Bone marrow aspirate smear
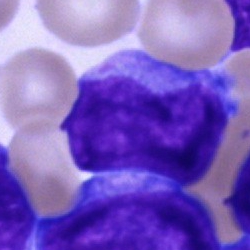

The cell type is blast.